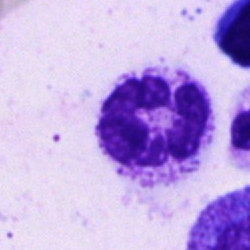

The cell is segmented neutrophil.